Bone marrow aspirate smear: 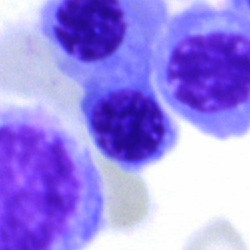
Morphology → erythroblast.